Pappenheim-stained · bone marrow aspirate smear.
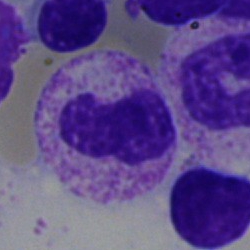
Q: What is shown here?
A: Band neutrophil.